Bone marrow aspirate smear · Pappenheim-stained
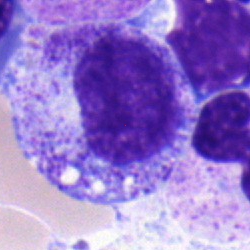
Morphology consistent with a myelocyte.